Bone marrow smear: 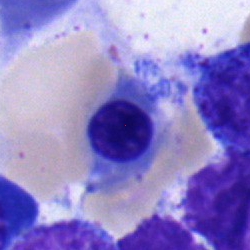 Morphological class = normoblast.